400 by 400 pixels · peripheral blood smear — 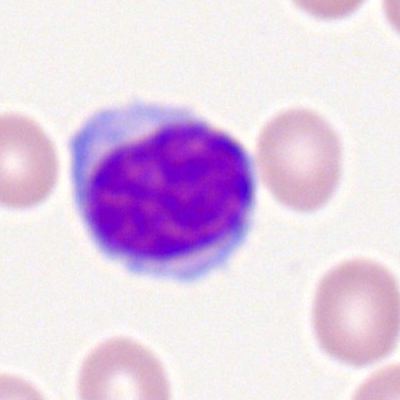 Q: What cell is this?
A: A typical lymphocyte.